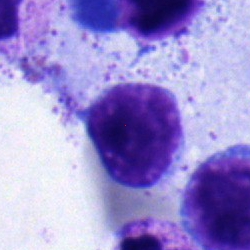
Specimen: bone marrow smear.
Cell: lymphocyte.
Lineage: lymphoid.